Bone marrow smear. Brightfield, 40× oil-immersion objective
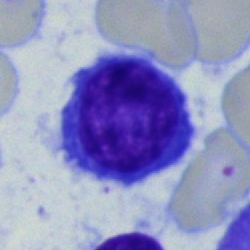Morphology — lymphocyte.